Single-cell crop; May-Grünwald-Giemsa/Pappenheim stain; bone marrow aspirate smear: 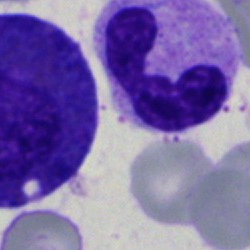
Cell: stab cell.